Bone marrow aspirate smear — 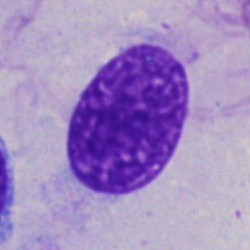

Morphological class = artifact.